Bone marrow aspirate smear: 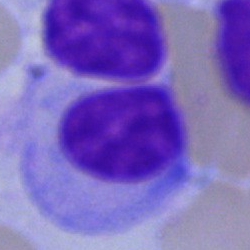 Morphological class — artifact.